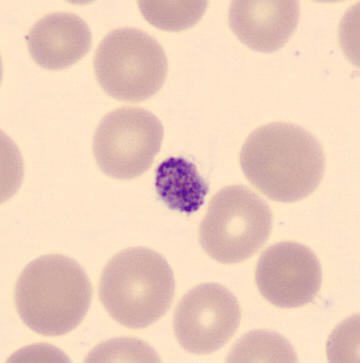

Image: Peripheral blood film.
Impression → platelet (thrombocyte).